Bone marrow smear. May-Grünwald-Giemsa stain:
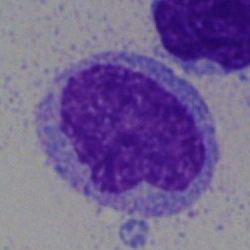

{"cell_type": "monocyte"}